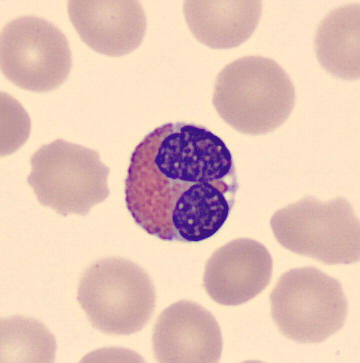
Identified as an eosinophilic granulocyte. Image: Peripheral blood smear.